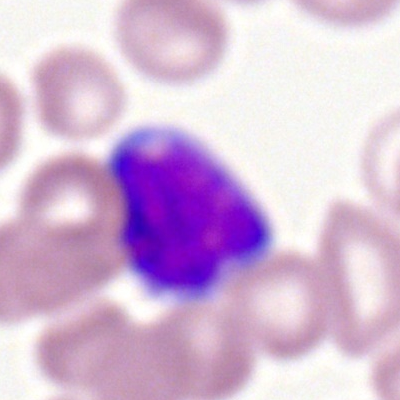
{"cell_type": "myeloid blast", "lineage": "myeloid"}